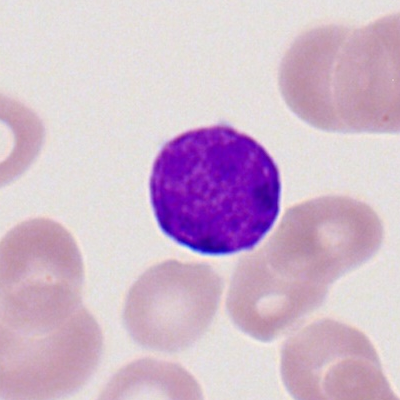
Cell — typical lymphocyte.